Bone marrow smear — 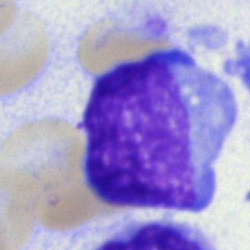Specimen: bone marrow smear.
Classification: blast cell.